Bone marrow smear.
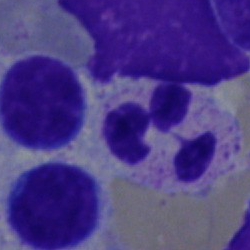 {"cell_type": "polymorphonuclear neutrophil", "lineage": "myeloid"}